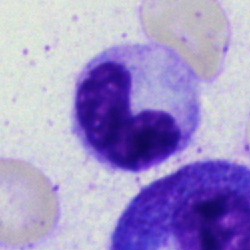
This is a stab cell.